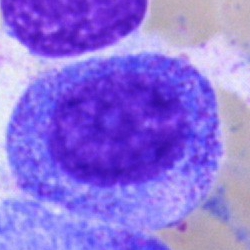Q: What is shown here?
A: This is a promyelocyte.